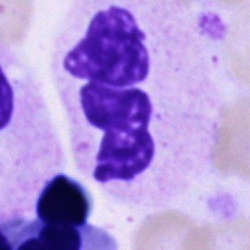 {"cell_type": "neutrophil (segmented)", "lineage": "myeloid"}